Bone marrow smear.
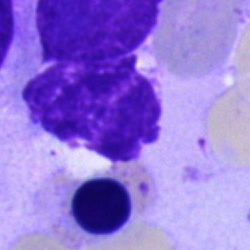 The cell is artifact.